Bone marrow aspirate smear; 250 by 250 pixels:
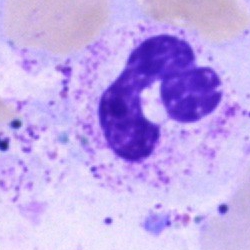
A segmented neutrophil.